250 by 250 pixels · bone marrow aspirate smear:
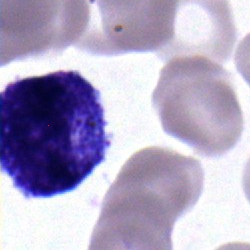The cell shown is a promyelocyte.